Bone marrow aspirate smear. 250 by 250 pixels: 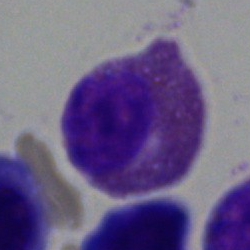The cell shown is an eosinophilic granulocyte.